Peripheral blood smear. Cell of interest centered in the field.
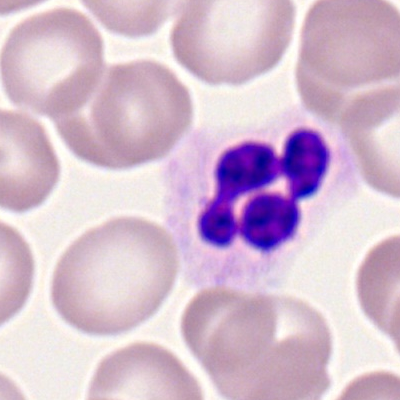

Classification — segmented neutrophil.